Bone marrow aspirate smear: 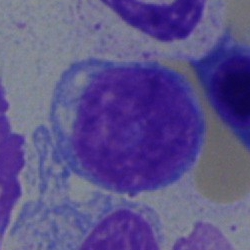 Showing a blast cell.